Bone marrow aspirate smear — 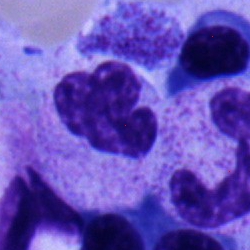 A neutrophil (segmented).